Bone marrow aspirate smear: 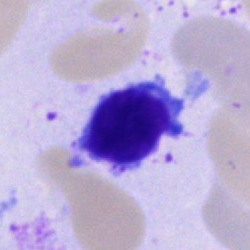

Showing a lymphocyte.